Brightfield, 40× oil-immersion objective; bone marrow smear; 250×250 px — 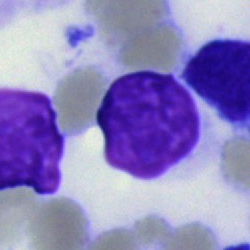 Specimen: bone marrow aspirate smear.
Classification: artefact.